Bone marrow aspirate smear.
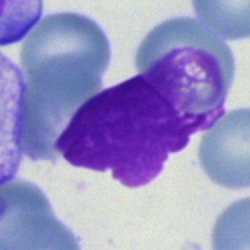 This is an artefact.